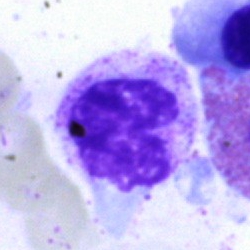

Cell — band-form neutrophil.